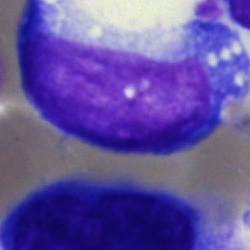Cell = blast.